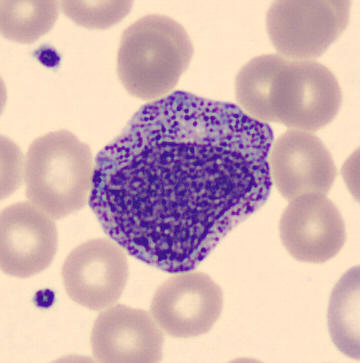

The cell shown is a promyelocyte.
CellaVision DM96 digital cell image. Peripheral blood film.